Bone marrow smear — 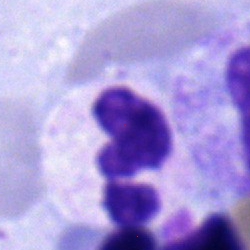 Morphological class: segmented neutrophil.